Bone marrow aspirate smear — 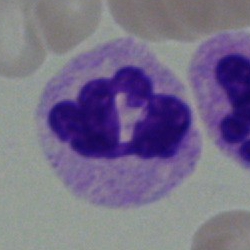The cell type is polymorphonuclear neutrophil.